Bone marrow aspirate smear — 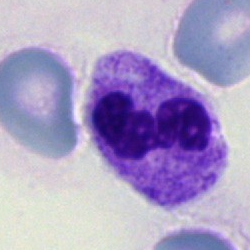 {"cell_type": "segmented neutrophil", "lineage": "myeloid"}